Bone marrow aspirate smear; brightfield, 40× oil-immersion objective; field centered on one cell:
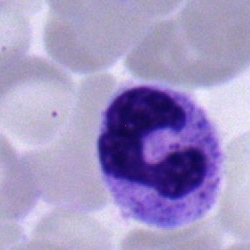 Q: Which cell type is shown here?
A: This is a polymorphonuclear neutrophil.